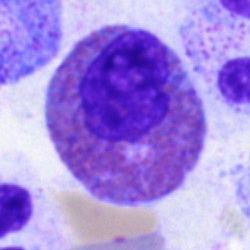Bone marrow aspirate smear, cell at the center — eosinophilic granulocyte.